Peripheral blood smear
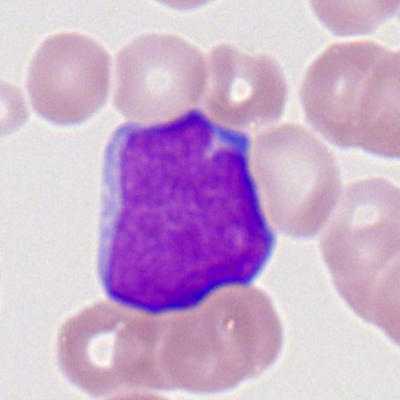
The classification is myeloblast.